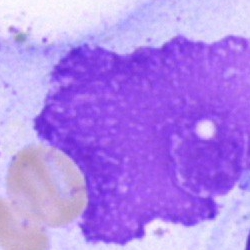Q: What is shown here?
A: It is an artifact.